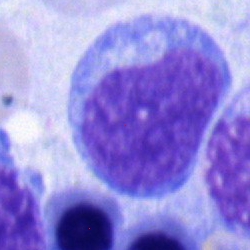
Classification: blast cell.